Bone marrow aspirate smear: 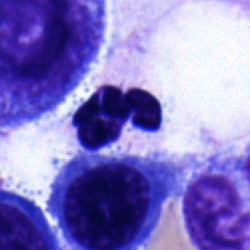Specimen: bone marrow smear.
Cell type: myelocyte.